Bone marrow smear · MGG-stained
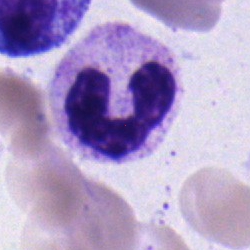

Specimen: bone marrow smear.
Morphological class: band neutrophil.
Lineage: myeloid.